Bone marrow aspirate smear · MGG-stained · single-cell crop.
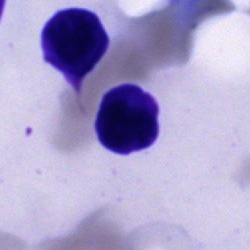Cell type — artifact.